Bone marrow aspirate smear — 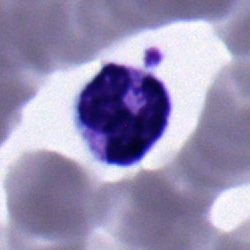 This is a monocyte.